May-Grünwald-Giemsa stain; bone marrow aspirate smear; brightfield microscopy, 40× oil immersion:
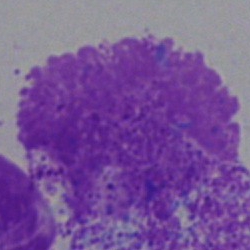
Cell — artefact.